Bone marrow aspirate smear.
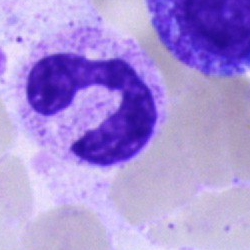

Neutrophil (band).